40× objective, oil immersion; bone marrow smear; 250 by 250 pixels.
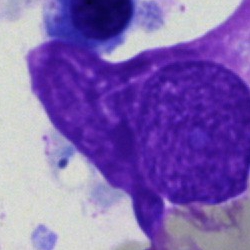The cell is artifact.